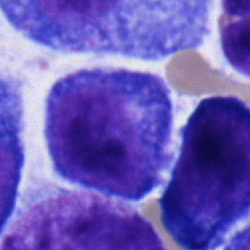Morphology — promyelocyte.